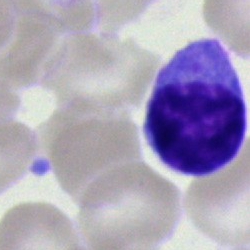 Classification: lymphocyte.